Bone marrow smear; Pappenheim-stained:
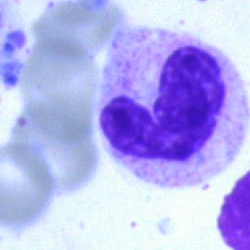 The morphological class is neutrophil (band).